Peripheral blood smear.
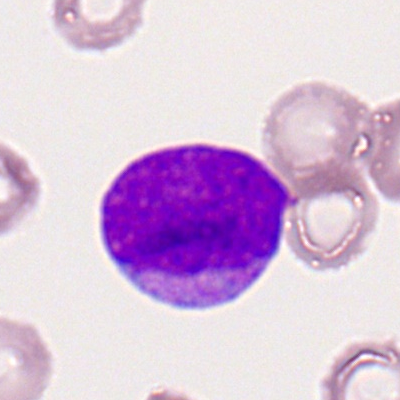

Q: What is the morphological classification of this cell?
A: Myeloid blast.